Bone marrow aspirate smear; single-cell crop; Pappenheim-stained.
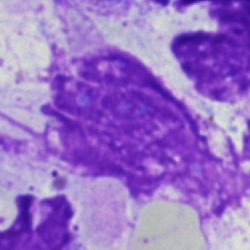 Cell type: artefact.